400 by 400 pixels. Peripheral blood film. Cell of interest centered in the field.
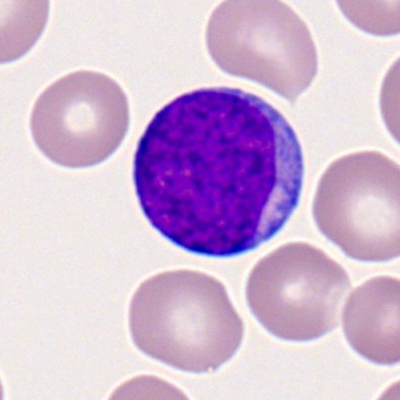 Morphological class — myeloblast.